Bone marrow aspirate smear · cell of interest centered in the field
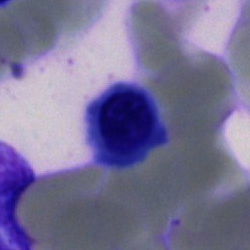
Erythroblast.